MGG-stained; bone marrow aspirate smear:
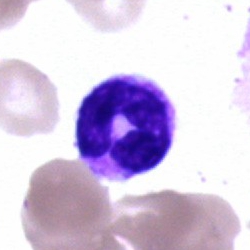
This is a polymorphonuclear neutrophil.